Bone marrow aspirate smear:
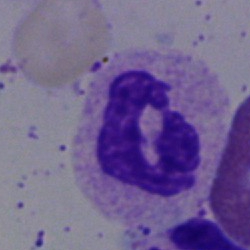Cell — polymorphonuclear neutrophil.